May-Grünwald-Giemsa/Pappenheim stain · bone marrow aspirate smear.
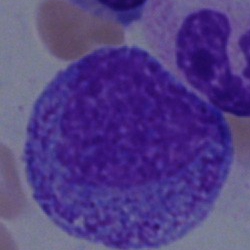Impression — promyelocyte.